Bone marrow smear. Cell of interest centered in the field:
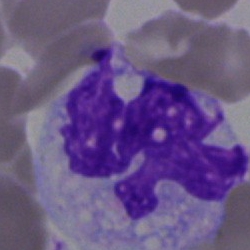
Showing a monocyte.